May-Grünwald-Giemsa/Pappenheim stain. Bone marrow aspirate smear — 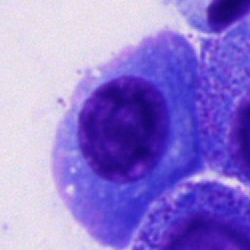 Cell type: plasma cell.